250×250; 40× oil immersion; bone marrow smear: 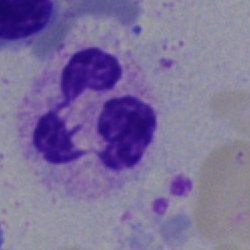Morphology consistent with a neutrophil (segmented).